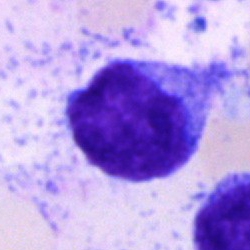 Q: What cell is this?
A: This is a blast cell.